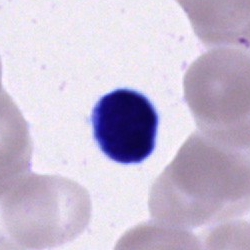

Lymphocyte.